Bone marrow smear · cropped around one cell — 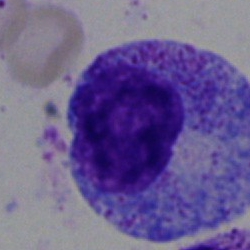

Q: What is shown here?
A: It is a promyelocyte.